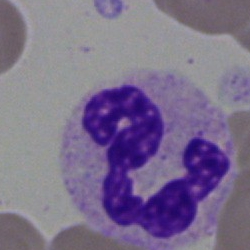 Morphology → polymorphonuclear neutrophil.